Bone marrow smear: 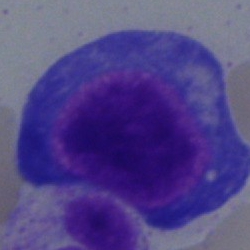 Q: Which cell type is shown here?
A: It is a proerythroblast.